360×363 px · peripheral blood film.
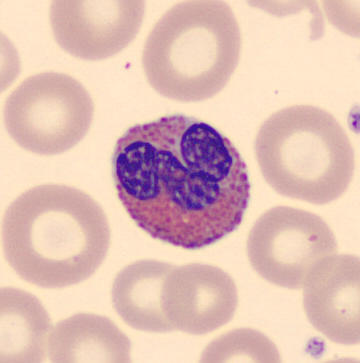 Cell = eosinophilic granulocyte.